Bone marrow aspirate smear — 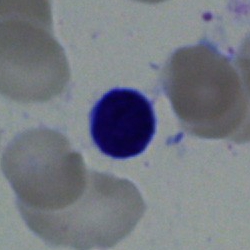{"cell_type": "lymphocyte", "lineage": "lymphoid"}